250×250 px. Bone marrow smear
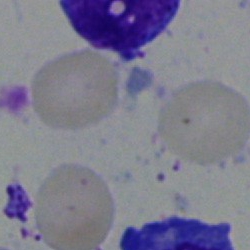Q: What is shown here?
A: This is an artefact.